250×250 px; brightfield microscopy, 40× oil immersion; bone marrow aspirate smear: 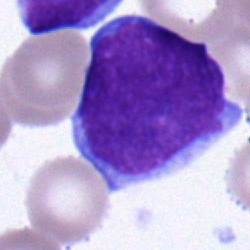

Q: What is shown here?
A: Blast.